Cropped around one cell; bone marrow smear — 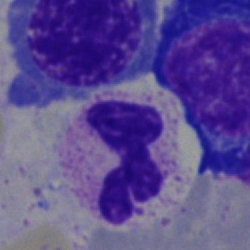 Q: What type of cell is this?
A: This is a polymorphonuclear neutrophil.